Bone marrow smear.
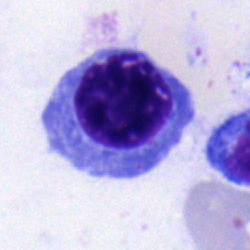
A normoblast.